Peripheral blood film — 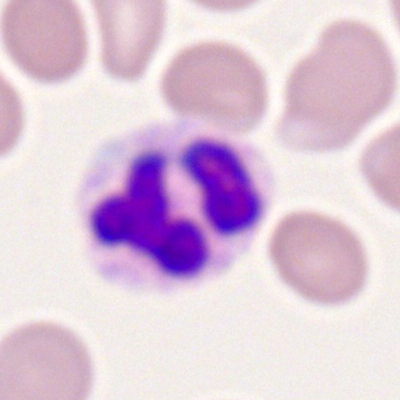
Impression → neutrophil (segmented).